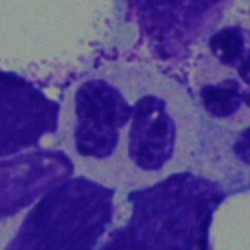Specimen: bone marrow smear.
Classification: neutrophil (segmented).